Image size 250×250. Bone marrow smear
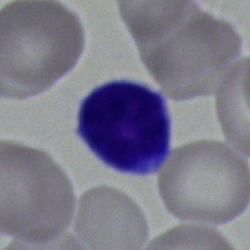Q: Which cell type is shown here?
A: This is a lymphocyte.